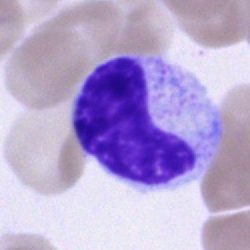 A metamyelocyte.